Bone marrow smear — 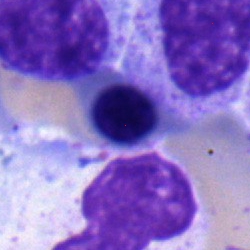 Cell at the center identified as a normoblast.